Bone marrow smear
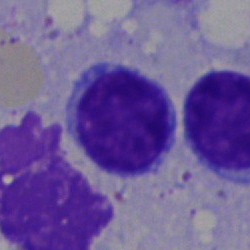
Q: What is the morphological classification of this cell?
A: This is a lymphocyte.